Bone marrow smear.
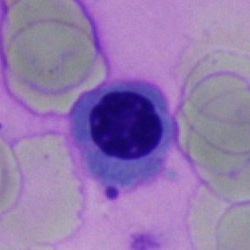 The cell type is nucleated red blood cell.